Bone marrow aspirate smear:
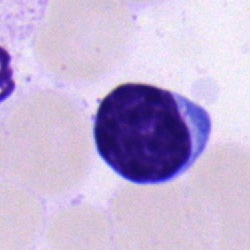 Specimen: bone marrow smear.
Cell: lymphocyte.
Lineage: lymphoid.